Bone marrow smear — 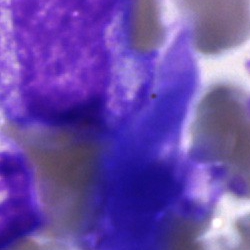
Artifact.